Cell of interest centered in the field · 100× oil immersion · peripheral blood smear
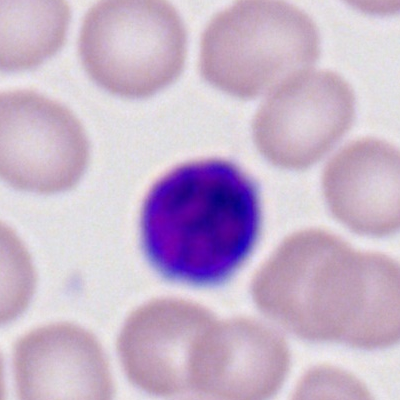 The morphological class is lymphocyte.